Bone marrow smear
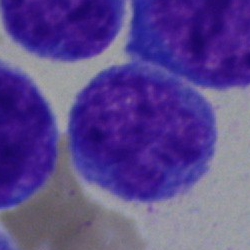

Blast.